Bone marrow aspirate smear. May-Grünwald-Giemsa stain. 40× objective, oil immersion.
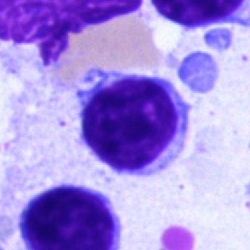
Q: What cell is this?
A: A lymphocyte.